Peripheral blood film
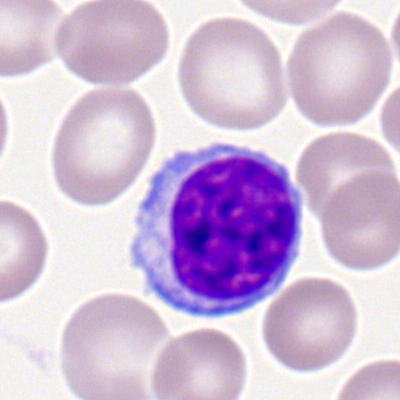

This is a lymphocyte.